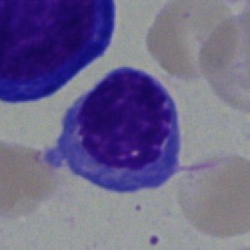Normoblast.